40× objective, oil immersion. Bone marrow aspirate smear
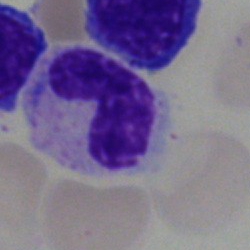 Morphology consistent with a band-form neutrophil.